Bone marrow aspirate smear. Brightfield, 40× oil-immersion objective: 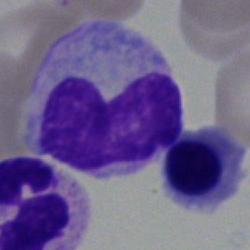
Morphology → stab cell.